Peripheral blood film — 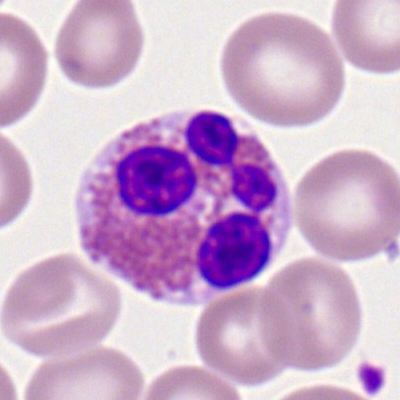
Q: What type of cell is this?
A: An eosinophil.